Pappenheim-stained; bone marrow smear.
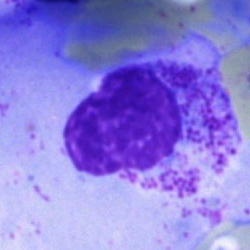

A myelocyte.